250 by 250 pixels · bone marrow smear — 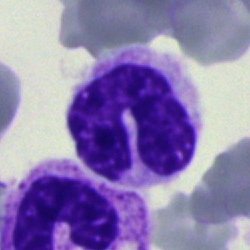

{"cell_type": "band-form neutrophil", "lineage": "myeloid"}